Romanowsky-type stain; peripheral blood film; 100× oil immersion — 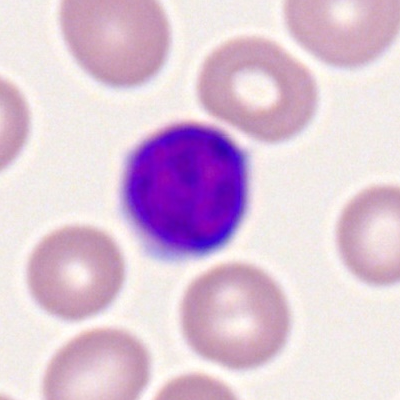Morphology consistent with a typical lymphocyte.